40× oil immersion · bone marrow aspirate smear · MGG-stained
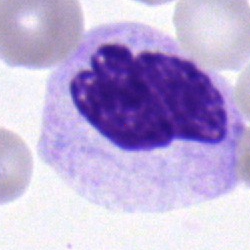
This is a segmented neutrophil.